Peripheral blood film; cropped around one cell — 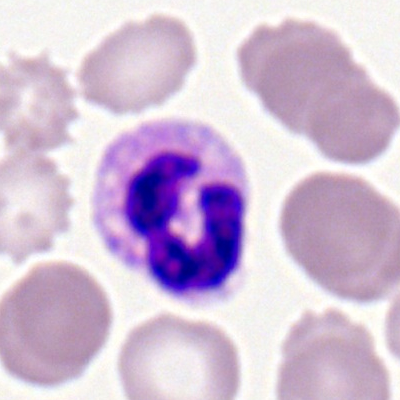 Morphological class — segmented neutrophil.